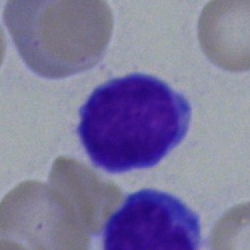
A lymphocyte on a bone marrow smear.